Brightfield microscopy, 40× oil immersion. Bone marrow aspirate smear — 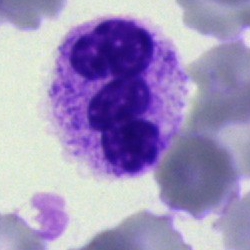Specimen: bone marrow smear.
Classification: segmented neutrophil.